Bone marrow smear: 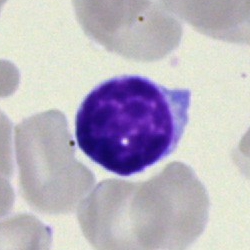
The cell type is lymphocyte.